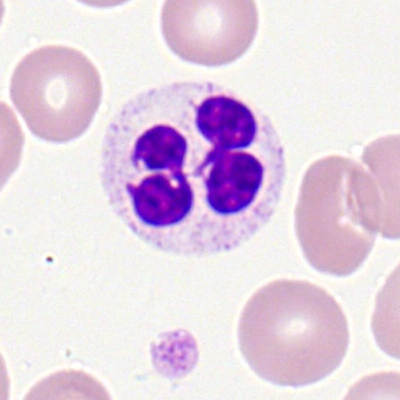 {"cell_type": "neutrophil (segmented)", "lineage": "myeloid"}